May-Grünwald-Giemsa/Pappenheim stain; bone marrow aspirate smear.
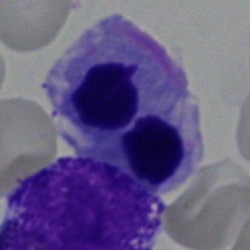 A nucleated red blood cell.